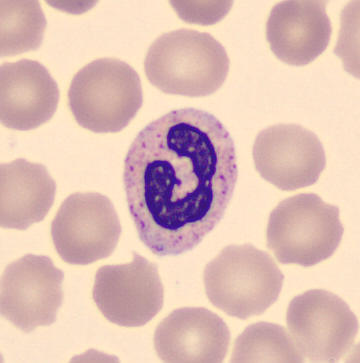The classification is neutrophil (band).